Cell of interest centered in the field; bone marrow aspirate smear.
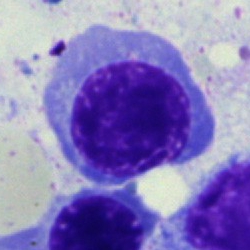 Morphology — erythroblast.